Bone marrow smear. May-Grünwald-Giemsa/Pappenheim stain
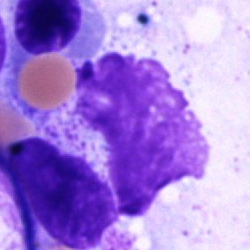Morphological class = artifact.